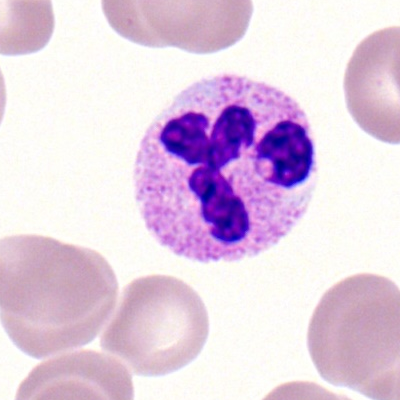This is a neutrophil (segmented).